Bone marrow aspirate smear — 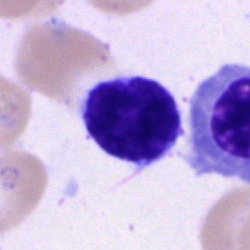 Classification: lymphocyte.